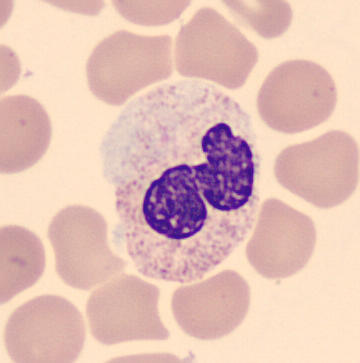 Impression — segmented neutrophil.